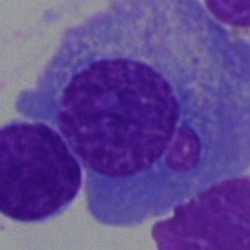
Classification — plasma cell.